Bone marrow smear. Cell of interest centered in the field. Brightfield, 40× oil-immersion objective: 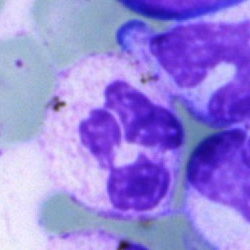
Morphology → neutrophil (segmented).